40× objective, oil immersion · bone marrow aspirate smear:
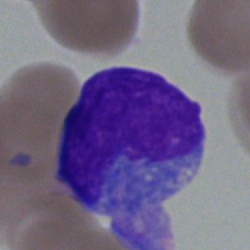

Showing a blast cell.